Bone marrow smear · brightfield microscopy, 40× oil immersion — 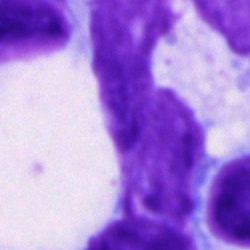{"cell_type": "artefact"}